Bone marrow smear — 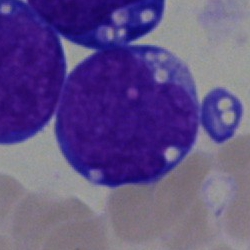
Q: Identify the cell.
A: It is a blast.